Bone marrow aspirate smear. MGG-stained. Cropped around one cell: 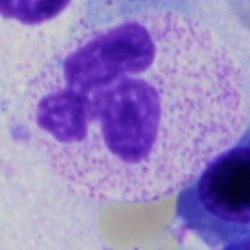 Morphological class — segmented neutrophil.